Bone marrow smear: 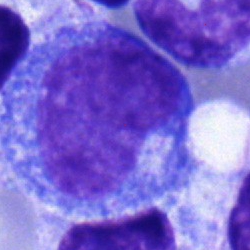Cell: promyelocyte.